Peripheral blood smear · field centered on one cell.
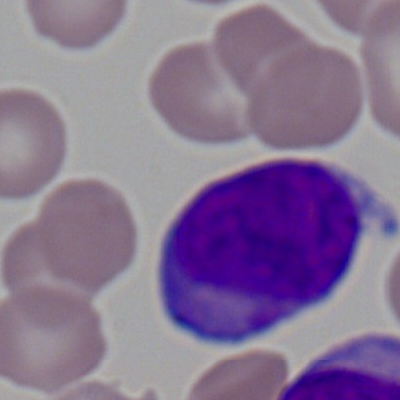Cell at the center identified as a myeloblast.